Bone marrow aspirate smear:
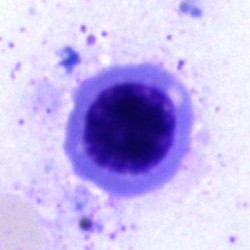

Cell type — nucleated red cell.